250 by 250 pixels · bone marrow aspirate smear: 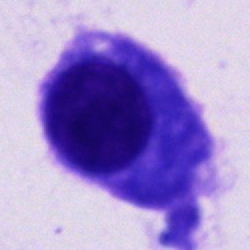An other cell type.